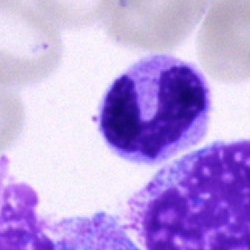 Specimen: bone marrow aspirate smear.
Cell: band neutrophil.